400×400; peripheral blood film: 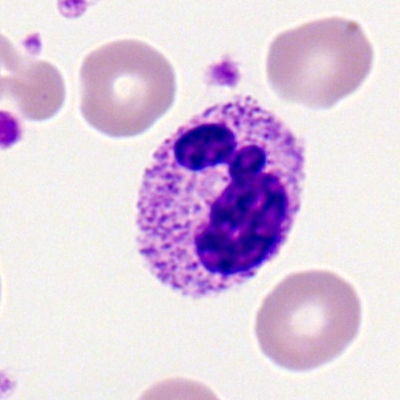

Cell type = neutrophil (segmented).